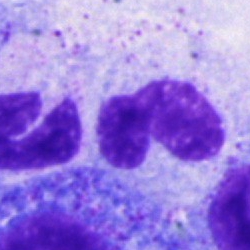

Cell at the center identified as a band neutrophil.